Bone marrow aspirate smear.
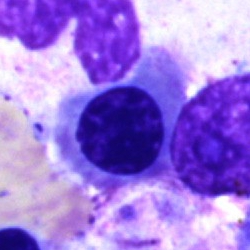 Morphology consistent with a nucleated red cell.